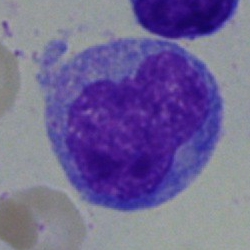Morphological class = monocyte.